250 by 250 pixels; bone marrow aspirate smear.
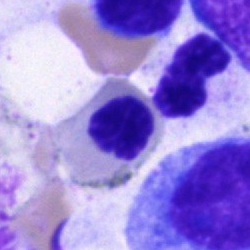

Morphological class: nucleated red cell.